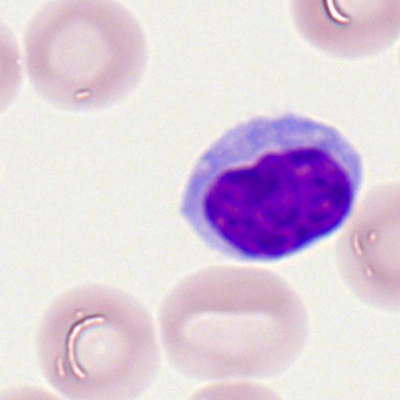Cell at the center identified as a lymphocyte.